Bone marrow aspirate smear · brightfield microscopy, 40× oil immersion
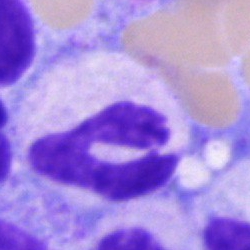
{"cell_type": "polymorphonuclear neutrophil", "lineage": "myeloid"}